Peripheral blood film; Romanowsky-type stain:
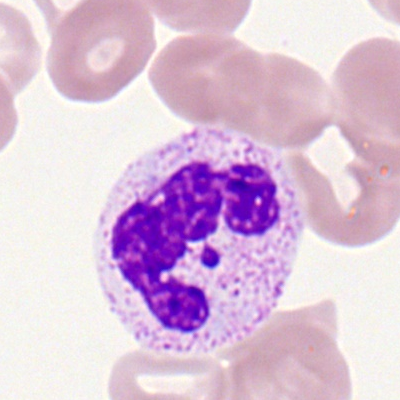
Specimen: peripheral blood film.
Cell: polymorphonuclear neutrophil.